Brightfield, 40× oil-immersion objective. Bone marrow smear. Cell of interest centered in the field
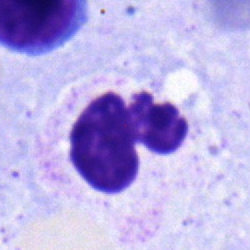 This is a lymphocyte.